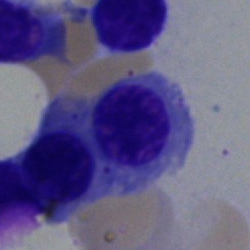Impression — normoblast.